Bone marrow aspirate smear — 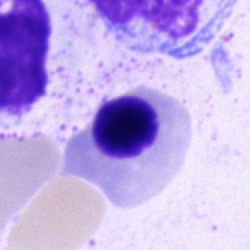
Nucleated red cell.